Bone marrow aspirate smear:
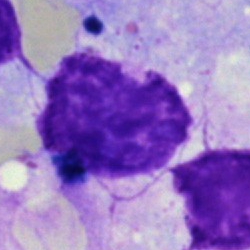 Morphology consistent with an artefact.